Bone marrow aspirate smear.
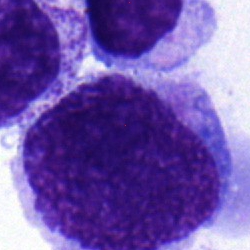
Morphology consistent with a lymphocyte.